Bone marrow smear:
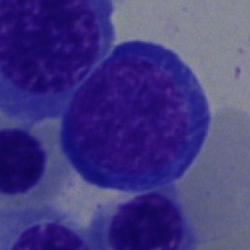
Morphology consistent with a nucleated red blood cell.